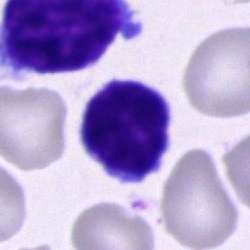 Morphology → lymphocyte.